Bone marrow aspirate smear. Single-cell crop:
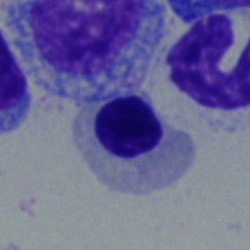
Showing a nucleated red cell.